Bone marrow aspirate smear; 250×250.
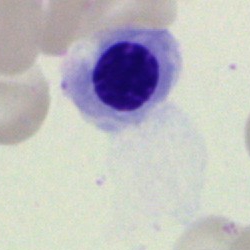Nucleated red blood cell.